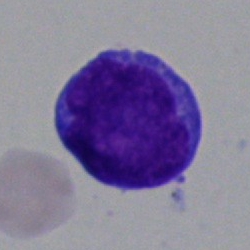Cell type = blast.